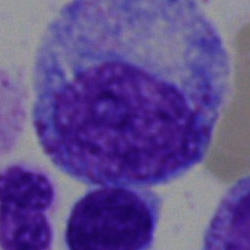
{"cell_type": "promyelocyte", "lineage": "myeloid"}